Bone marrow smear
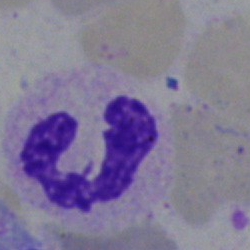 Specimen: bone marrow aspirate smear.
Classification: neutrophil (segmented).
Lineage: myeloid.